Image size 250×250; bone marrow smear: 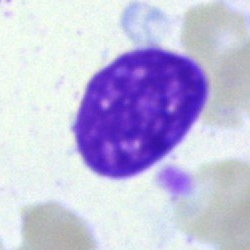
Showing an unidentifiable cell.